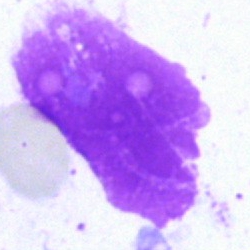
Morphology → artifact.